Bone marrow aspirate smear. May-Grünwald-Giemsa/Pappenheim stain.
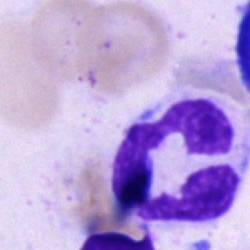Q: What cell is this?
A: It is a neutrophil (segmented).